Bone marrow smear.
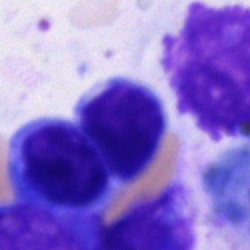

Specimen: bone marrow smear.
Cell: unidentifiable cell.